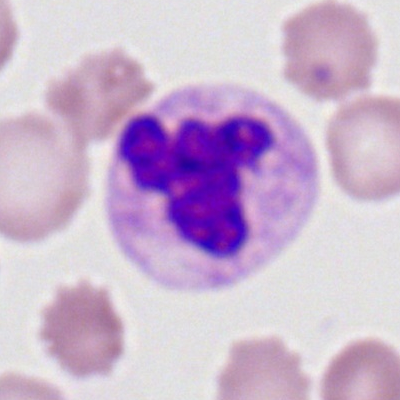Specimen: peripheral blood film.
Cell: neutrophil (segmented).
Lineage: myeloid.